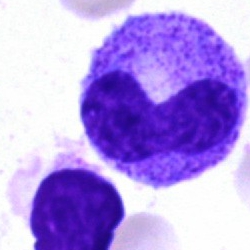{"cell_type": "band neutrophil", "lineage": "myeloid"}